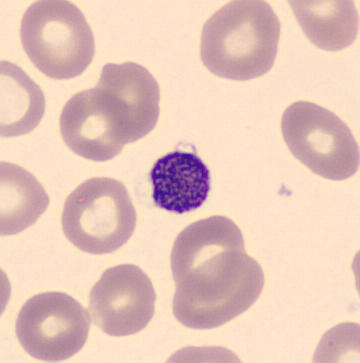

Peripheral blood smear showing a platelet (thrombocyte).